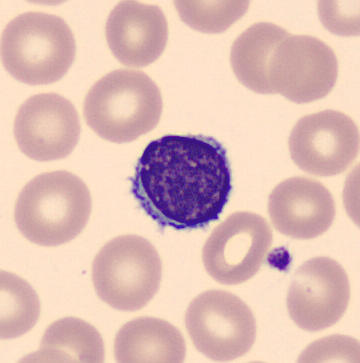 Morphological class = lymphocyte.
Peripheral blood smear. Cell of interest centered in the field.